Bone marrow aspirate smear — 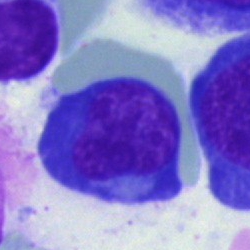
Q: What cell is this?
A: This is a nucleated red blood cell.